Bone marrow smear:
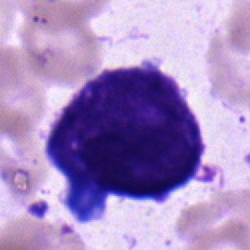Showing a blast.